Bone marrow aspirate smear
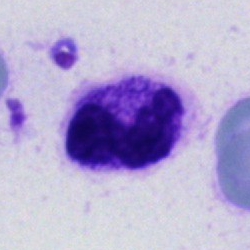Classification = polymorphonuclear neutrophil.